Bone marrow smear · 250×250 px · Pappenheim-stained
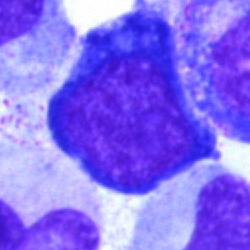Impression — erythroblast.